Peripheral blood smear: 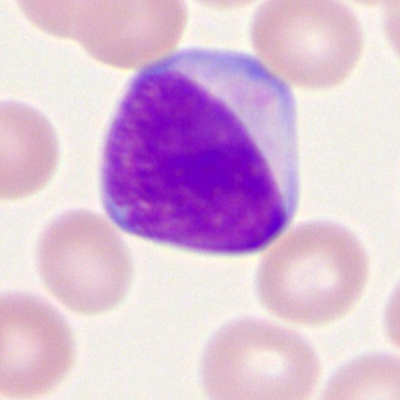

{"cell_type": "myeloid blast"}